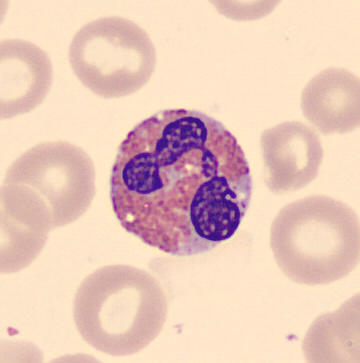 This is an eosinophilic granulocyte.
Acquisition: Peripheral blood smear.